Cell of interest centered in the field · 250×250 · bone marrow aspirate smear:
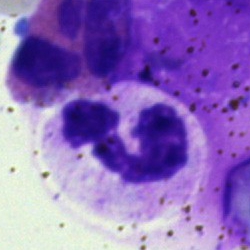

Cell = neutrophil (segmented).